Brightfield, 40× oil-immersion objective. Bone marrow aspirate smear. 250×250 — 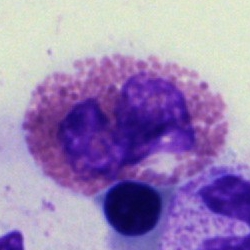
Cell type = eosinophilic granulocyte.